Bone marrow aspirate smear · 250 by 250 pixels — 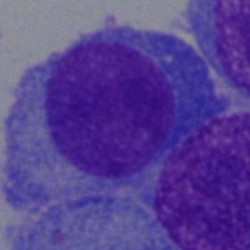
Showing a plasma cell.